Bone marrow aspirate smear — 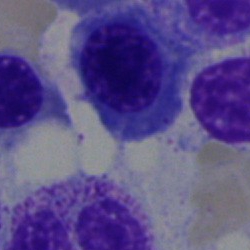{"cell_type": "normoblast"}